Bone marrow aspirate smear · 250×250:
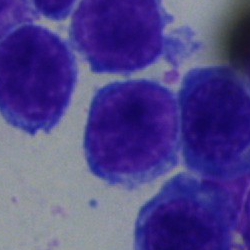
Morphology — lymphocyte.